May-Grünwald-Giemsa stain; bone marrow aspirate smear.
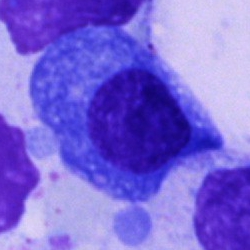This is a plasmacyte.